Bone marrow aspirate smear
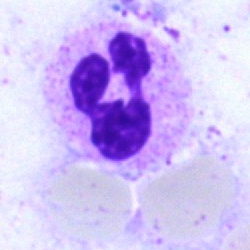
Classification = neutrophil (segmented).